Bone marrow smear:
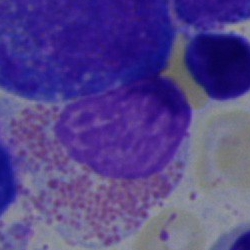

Specimen: bone marrow smear.
Cell type: eosinophilic granulocyte.
Lineage: myeloid.